Bone marrow aspirate smear — 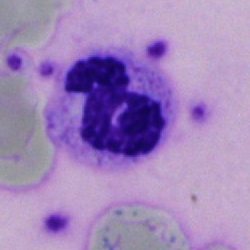
Specimen: bone marrow smear.
Cell: polymorphonuclear neutrophil.
Lineage: myeloid.